Peripheral blood film — 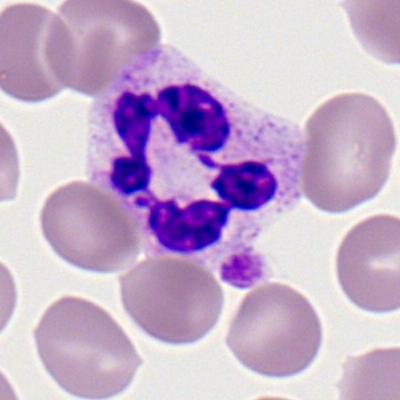
{"cell_type": "segmented neutrophil", "lineage": "myeloid"}